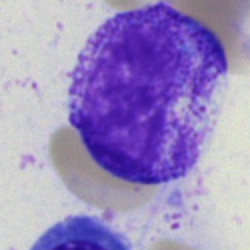
A myelocyte.